Cell of interest centered in the field; May-Grünwald-Giemsa/Pappenheim stain; bone marrow smear: 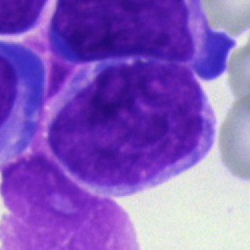
Blast.